Brightfield, 40× oil-immersion objective. Bone marrow aspirate smear. Single-cell crop.
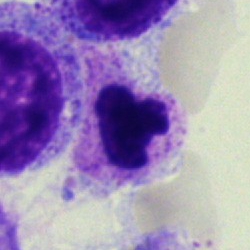Cell at the center identified as a neutrophil (segmented).